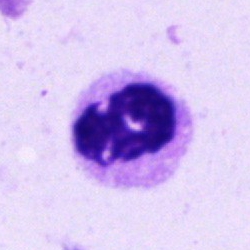

Classification = neutrophil (segmented).